Bone marrow smear; cropped around one cell; brightfield microscopy, 40× oil immersion.
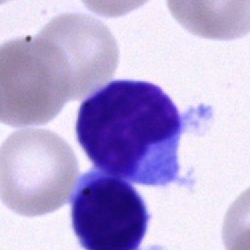Q: What cell is this?
A: A lymphocyte.